Bone marrow aspirate smear; MGG-stained:
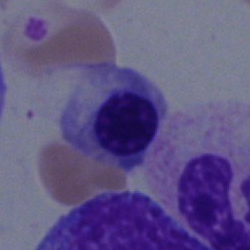
A nucleated red cell.